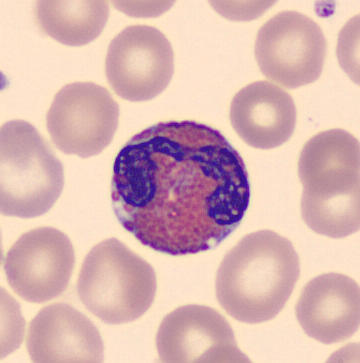 Identified as an eosinophil. Peripheral blood film · May-Grünwald-Giemsa-stained.